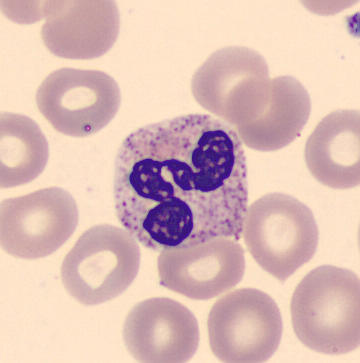 MGG-stained · peripheral blood film.
The cell shown is a polymorphonuclear neutrophil.